Bone marrow smear — 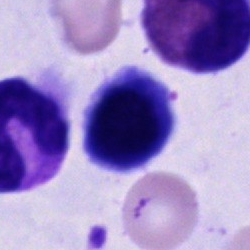
Specimen: bone marrow aspirate smear.
Classification: unidentifiable cell.